400×400 px. Peripheral blood film
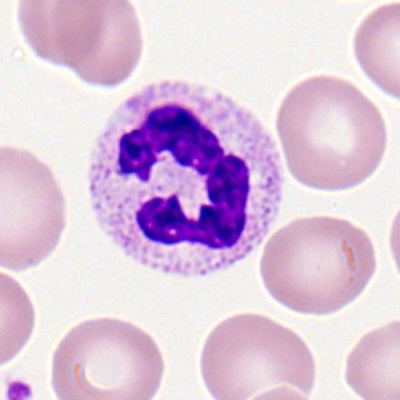Morphology consistent with a neutrophil (segmented).